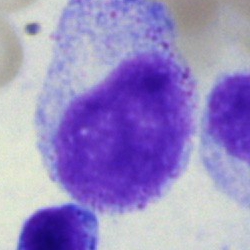

Specimen: bone marrow aspirate smear.
Morphological class: pronormoblast.
Lineage: erythroid.